Bone marrow smear:
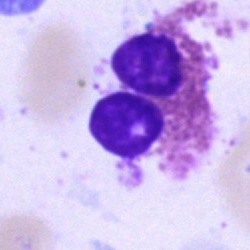
Impression → eosinophil.